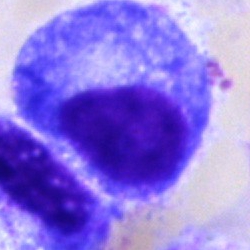

Cell type: progranulocyte.